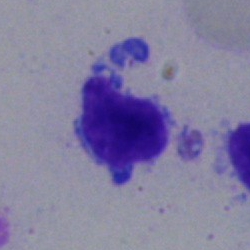Specimen: bone marrow smear.
Morphological class: lymphocyte.
Lineage: lymphoid.